Bone marrow aspirate smear.
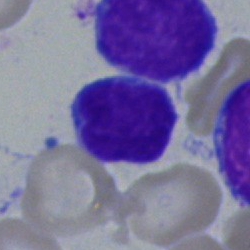

Q: Which cell type is shown here?
A: A lymphocyte.